Romanowsky-stained. Peripheral blood smear. Field centered on one cell: 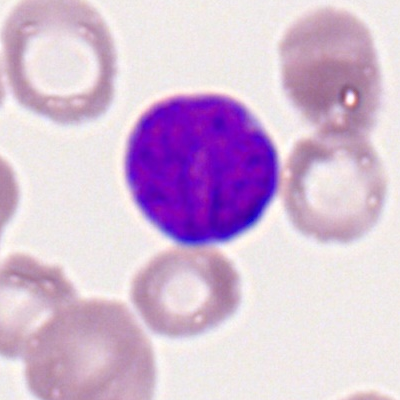

{"cell_type": "myeloblast", "lineage": "myeloid"}